Bone marrow smear:
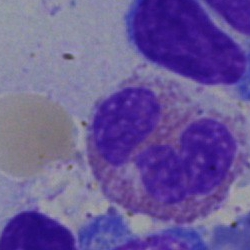
The cell shown is an eosinophilic granulocyte.